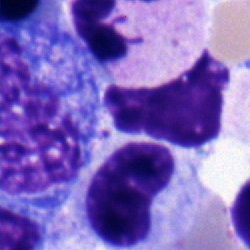 Morphology — polymorphonuclear neutrophil.